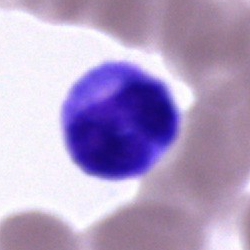Cell: unidentifiable cell.